Brightfield microscopy, 40× oil immersion · May-Grünwald-Giemsa/Pappenheim stain · bone marrow smear: 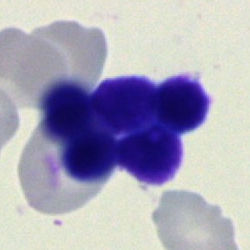 Cell type: nucleated red blood cell.